Bone marrow aspirate smear.
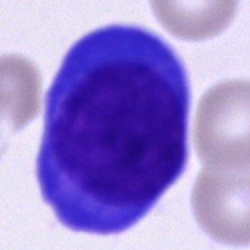Cell at the center identified as a plasmacyte.